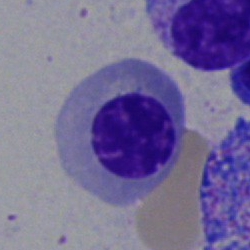

Classification — erythroblast.